Bone marrow smear · 250×250 px
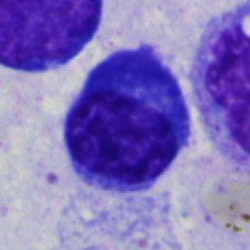 {"cell_type": "plasmacyte", "lineage": "lymphoid"}